Image size 250×250. Bone marrow aspirate smear
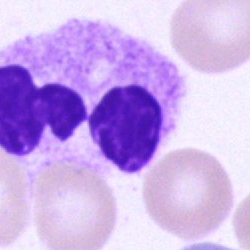Morphology — polymorphonuclear neutrophil.